Bone marrow aspirate smear:
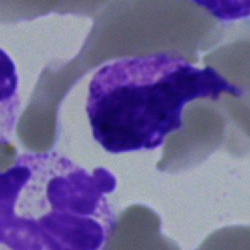
Impression — basophilic granulocyte.